Bone marrow smear.
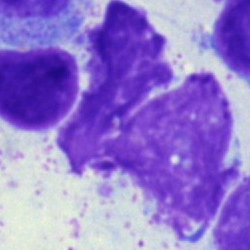Morphological class — artefact.